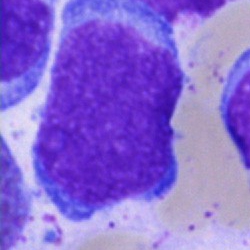Q: What is the morphological classification of this cell?
A: A blast.